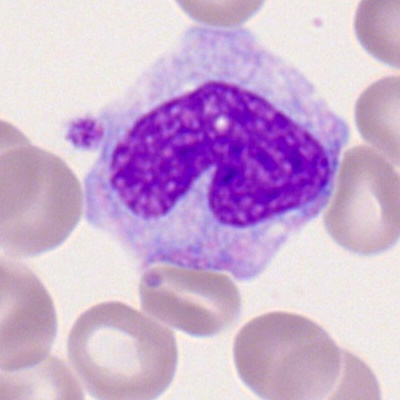Cell type: monocyte.